Bone marrow smear.
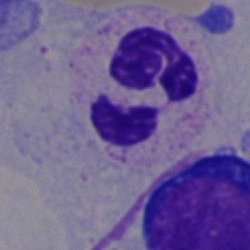 Polymorphonuclear neutrophil.